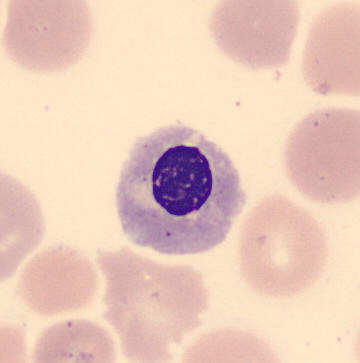 This is an erythroblast.
Image: Cropped around one cell · peripheral blood film.